Bone marrow aspirate smear
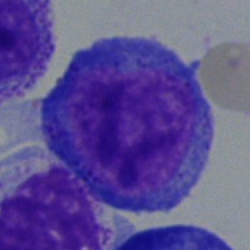 A proerythroblast.